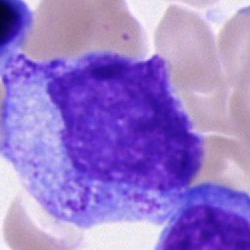Cell at the center identified as a progranulocyte.